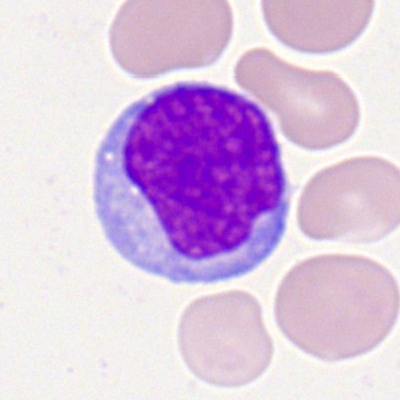
Typical lymphocyte.